Bone marrow smear:
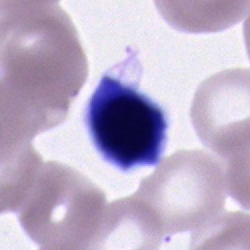
This is a normoblast.